Bone marrow aspirate smear.
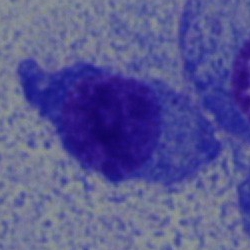 Q: Identify the cell.
A: This is a plasmacyte.